Bone marrow aspirate smear; Pappenheim-stained: 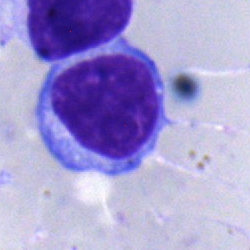Q: Which cell type is shown here?
A: This is a lymphocyte.